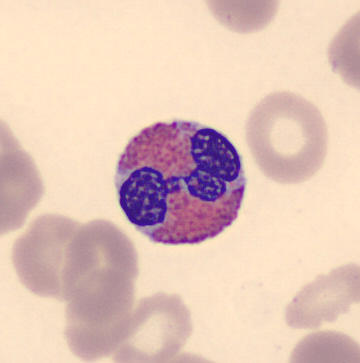
The morphological class is eosinophilic granulocyte.